Single-cell crop; 250×250; bone marrow aspirate smear.
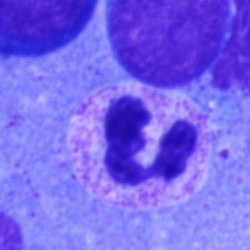

This is a polymorphonuclear neutrophil.